360 by 363 pixels; peripheral blood smear — 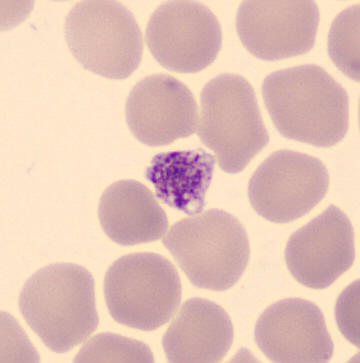

A thrombocyte.